250 by 250 pixels. Bone marrow smear.
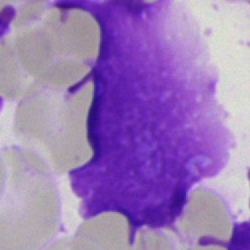 Classification: artifact.